Bone marrow aspirate smear · cell of interest centered in the field · 250×250 px
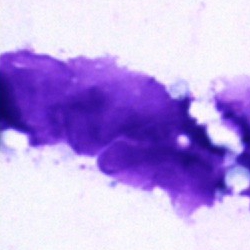
Classification — artefact.